250×250 px · bone marrow aspirate smear · Pappenheim-stained.
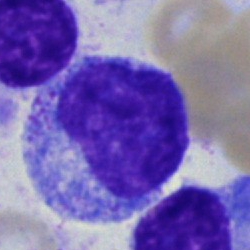
Q: What cell is this?
A: It is a progranulocyte.